40× oil immersion. Bone marrow aspirate smear.
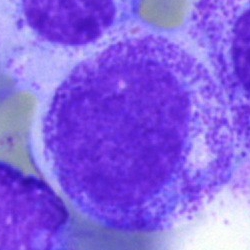

Myelocyte.